Bone marrow aspirate smear
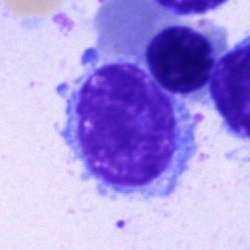 The classification is lymphocyte.